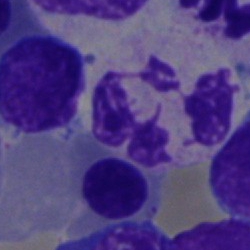The cell is segmented neutrophil.